Bone marrow smear: 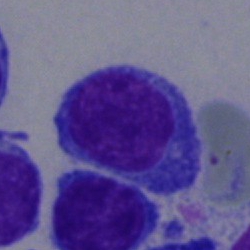This is a lymphocyte.